250×250 px; bone marrow aspirate smear; cell of interest centered in the field: 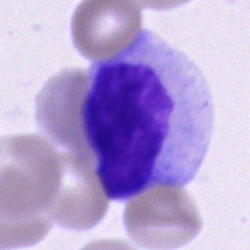Q: What type of cell is this?
A: This is an unidentifiable cell.